Cropped around one cell; Pappenheim-stained; bone marrow smear — 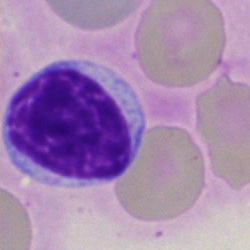
Showing a lymphocyte.